Single-cell crop; bone marrow smear; 250×250 px:
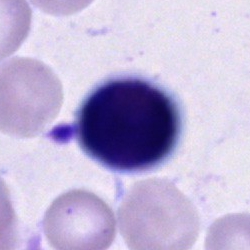Impression — unidentifiable cell.